Bone marrow smear:
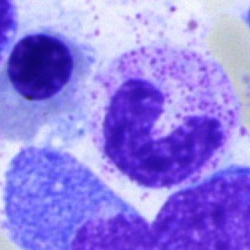
Cell type = band neutrophil.